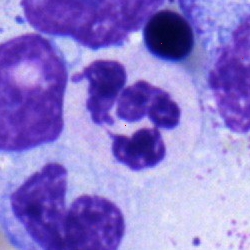Q: Identify the cell.
A: It is a segmented neutrophil.